Bone marrow aspirate smear; single-cell crop; brightfield, 40× oil-immersion objective: 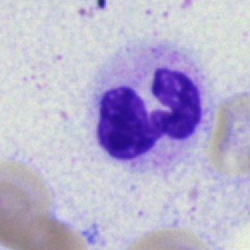Morphology consistent with a neutrophil (segmented).